Peripheral blood smear. Single-cell crop. Imaged on a CellaVision DM96 analyser: 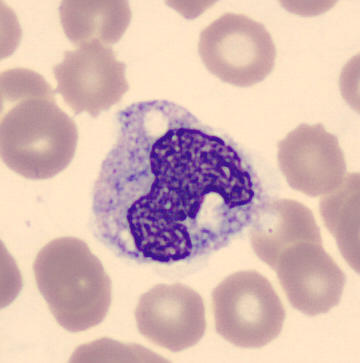
Q: What is shown here?
A: Monocyte.